Bone marrow smear — 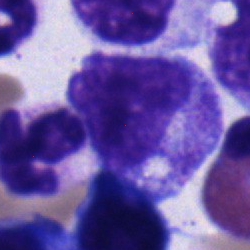Morphology consistent with a promyelocyte.